Bone marrow smear: 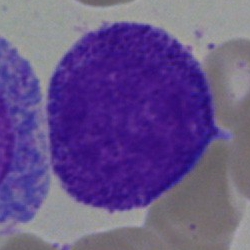 Showing a promyelocyte.